Bone marrow aspirate smear · MGG-stained:
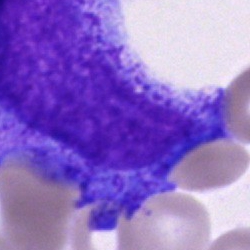 Morphology consistent with a promyelocyte.